Bone marrow aspirate smear.
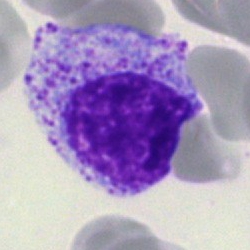 Q: Which cell type is shown here?
A: It is a myelocyte.